Bone marrow aspirate smear
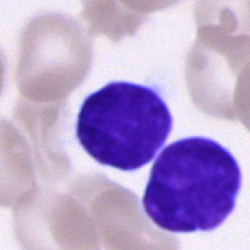Specimen: bone marrow smear.
Classification: lymphocyte.
Lineage: lymphoid.